Bone marrow aspirate smear.
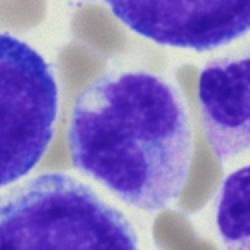
This is a monocyte.